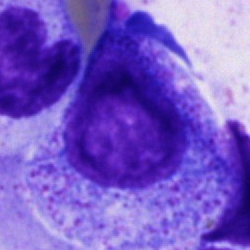

Specimen: bone marrow aspirate smear.
Cell type: progranulocyte.
Lineage: myeloid.